Single-cell crop. Bone marrow aspirate smear
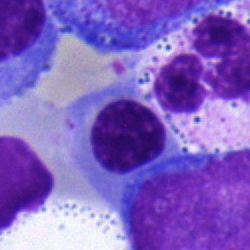Q: Identify the cell.
A: It is a normoblast.